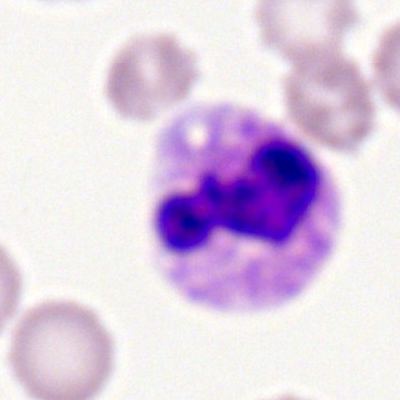
Q: Which cell type is shown here?
A: A neutrophil (segmented).